Bone marrow aspirate smear: 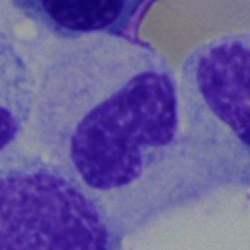 Classification = stab cell.